Peripheral blood smear; image size 400×400
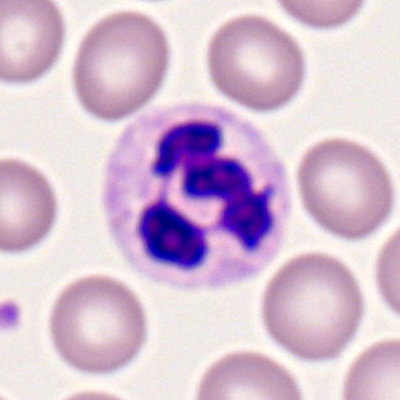 Neutrophil (segmented).